Bone marrow smear — 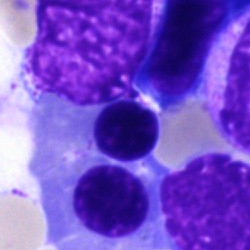

Morphology → nucleated red blood cell.